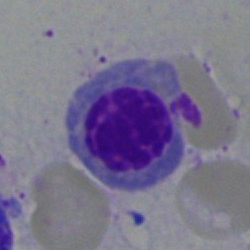

Cell type: nucleated red cell.